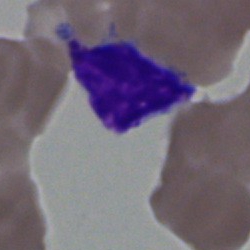 Morphological class — lymphocyte.